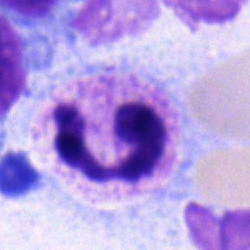
The cell is polymorphonuclear neutrophil.